Pappenheim-stained · bone marrow aspirate smear · 40× objective, oil immersion.
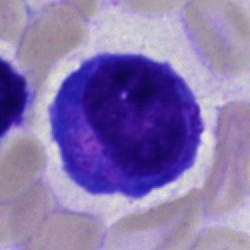

Morphological class = progranulocyte.